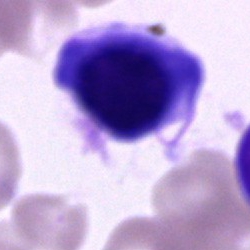 Unidentifiable cell.